Bone marrow aspirate smear — 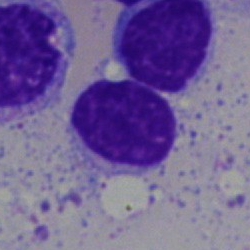Specimen: bone marrow smear.
Classification: lymphocyte.
Lineage: lymphoid.